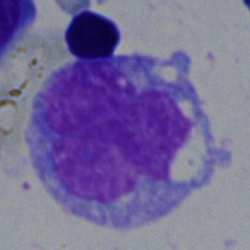Morphology — monocyte.